250×250 · bone marrow smear: 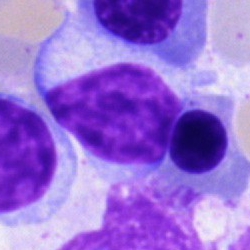
Impression — lymphocyte.